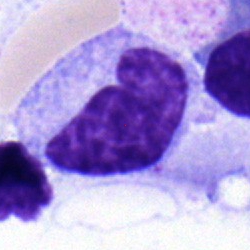Impression — monocyte.